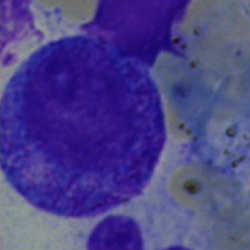

Cell type — promyelocyte.